Bone marrow smear
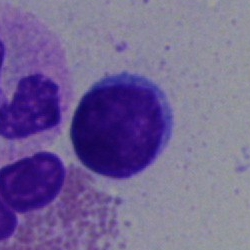 Morphological class — lymphocyte.